Bone marrow smear; 40× oil immersion:
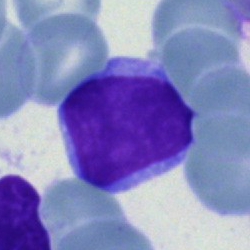
Q: What type of cell is this?
A: A lymphocyte.